Image size 250×250. Bone marrow smear
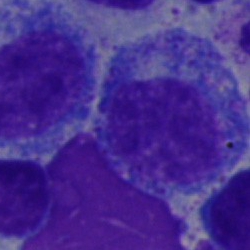

Q: What is the morphological classification of this cell?
A: It is a promyelocyte.